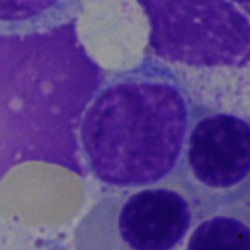Showing a lymphocyte.